250×250; bone marrow smear.
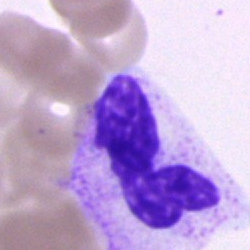Morphology — polymorphonuclear neutrophil.